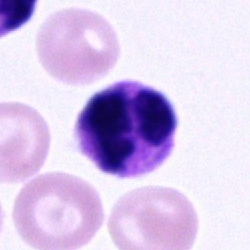 Bone marrow smear showing a segmented neutrophil.